Bone marrow aspirate smear · cell of interest centered in the field:
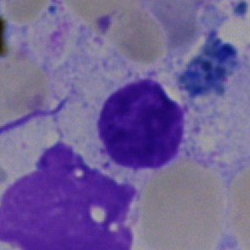 This is a lymphocyte.